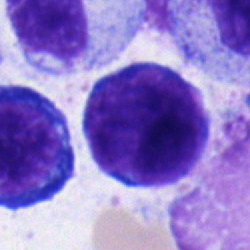
Single-cell crop from a bone marrow smear: pronormoblast.